Bone marrow aspirate smear; brightfield microscopy, 40× oil immersion:
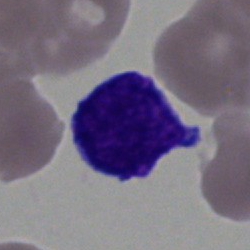
Cell at the center identified as a blast.